Bone marrow smear:
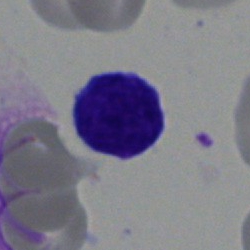
Showing a lymphocyte.